Bone marrow smear
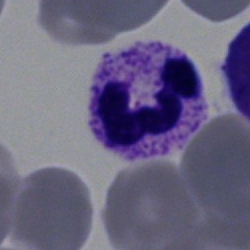Q: Identify the cell.
A: Segmented neutrophil.